Bone marrow smear: 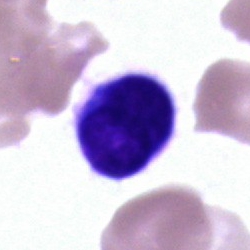Showing a lymphocyte.